Bone marrow aspirate smear; 40× objective, oil immersion
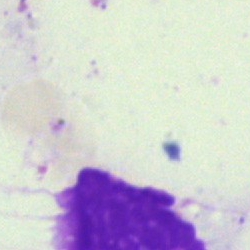
Morphological class: artifact.